Bone marrow aspirate smear
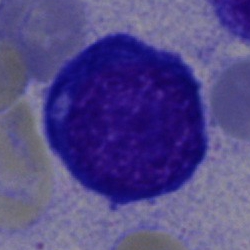 Q: Identify the cell.
A: This is a proerythroblast.